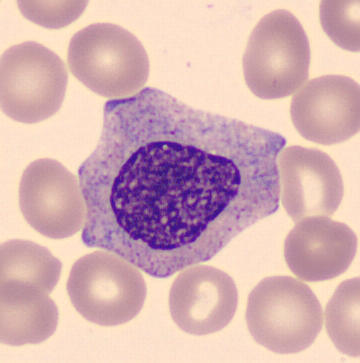 From a peripheral blood smear: a myelocyte.